Bone marrow smear: 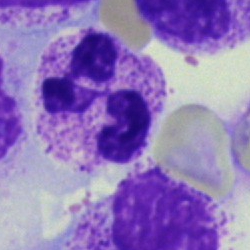This is a segmented neutrophil.